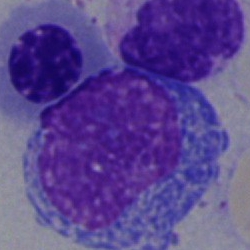

Specimen: bone marrow aspirate smear.
Cell type: artifact.